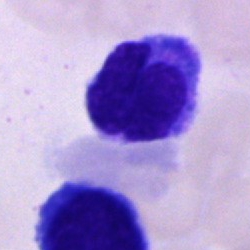Q: Identify the cell.
A: It is an unidentifiable cell.